MGG-stained · bone marrow smear.
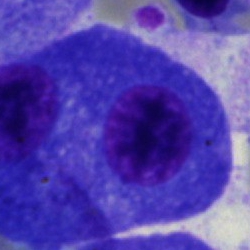 Q: What is the morphological classification of this cell?
A: This is a plasmacyte.